40× objective, oil immersion; bone marrow aspirate smear
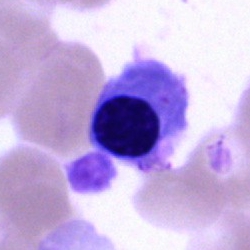
This is an erythroblast.